Bone marrow aspirate smear. Brightfield, 40× oil-immersion objective.
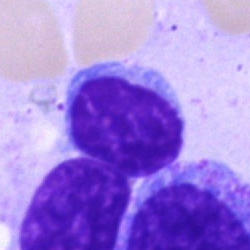{"cell_type": "lymphocyte", "lineage": "lymphoid"}